Image size 400×400. 100× oil immersion, 14.14 px/µm. Peripheral blood film: 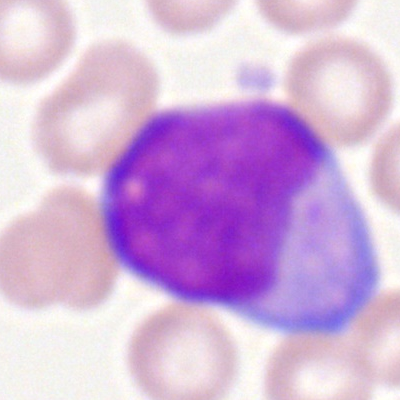
Morphology → myeloblast.